Single-cell crop · bone marrow aspirate smear:
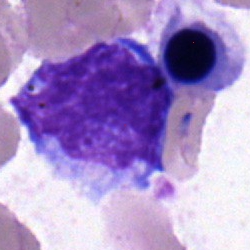 Classification = lymphocyte.